250 by 250 pixels. Bone marrow aspirate smear — 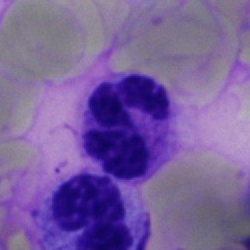

This is a polymorphonuclear neutrophil.